Bone marrow aspirate smear: 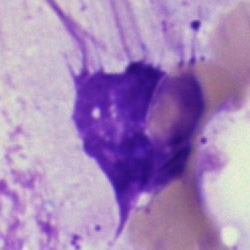
Morphological class — artifact.